Bone marrow aspirate smear
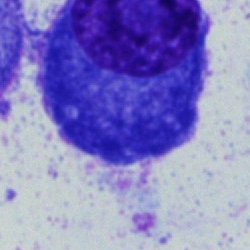This is a plasma cell.